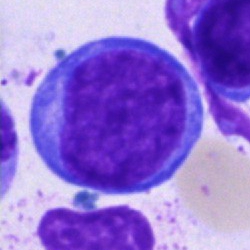

{"cell_type": "proerythroblast"}